Bone marrow smear
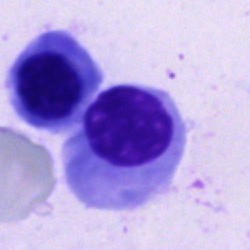 Cell = normoblast.